Bone marrow smear; 250×250 px: 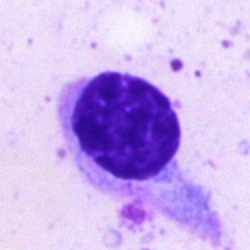
This is a lymphocyte.